Bone marrow aspirate smear. 250×250: 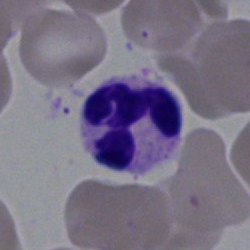 Specimen: bone marrow aspirate smear.
Morphological class: polymorphonuclear neutrophil.
Lineage: myeloid.